Bone marrow aspirate smear:
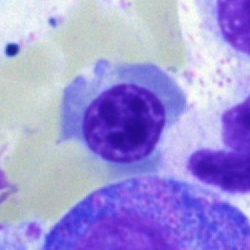Q: What type of cell is this?
A: It is a normoblast.